Bone marrow aspirate smear — 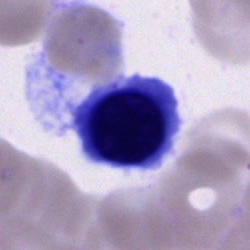

This is a nucleated red blood cell.